Peripheral blood smear; 100× oil immersion, 14.14 px/µm — 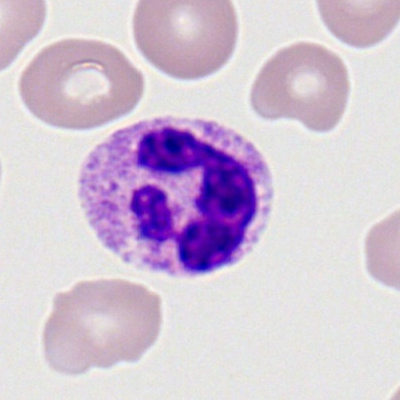 Classification — neutrophil (segmented).